Bone marrow smear: 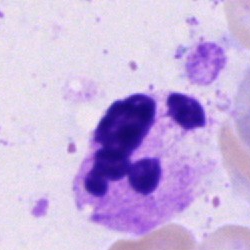
Cell — polymorphonuclear neutrophil.